Bone marrow aspirate smear; single-cell crop — 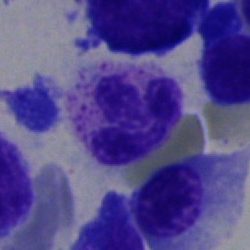

Cell type: segmented neutrophil.